Bone marrow aspirate smear:
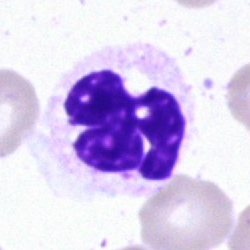A polymorphonuclear neutrophil.